250×250; bone marrow aspirate smear — 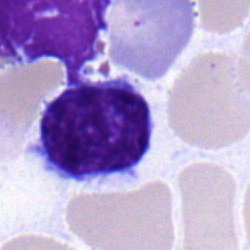Cell at the center identified as a lymphocyte.